May-Grünwald-Giemsa/Pappenheim stain; bone marrow smear.
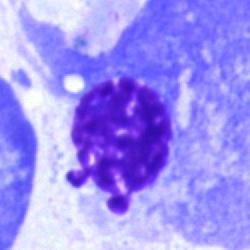{"cell_type": "artifact"}